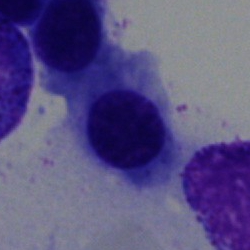
The cell shown is an erythroblast.